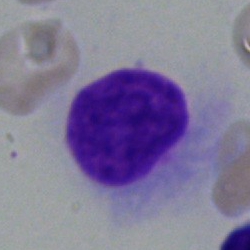
{"cell_type": "lymphocyte", "lineage": "lymphoid"}